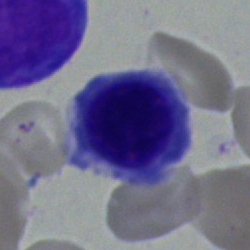
Specimen: bone marrow smear.
Cell: nucleated red cell.
Lineage: erythroid.